Bone marrow smear. Cropped around one cell:
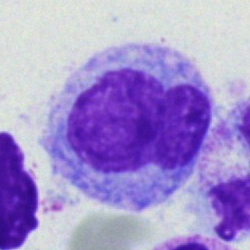

Impression — monocyte.